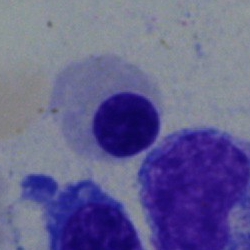
Single-cell crop from a bone marrow smear: normoblast.